40× oil immersion; cell of interest centered in the field; bone marrow aspirate smear:
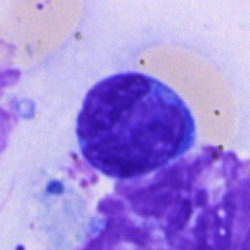

Impression — lymphocyte.